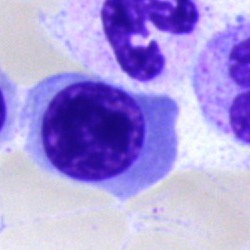

The morphological class is nucleated red cell.